Bone marrow aspirate smear
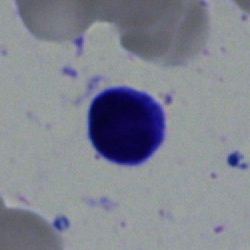

The classification is lymphocyte.